Bone marrow smear: 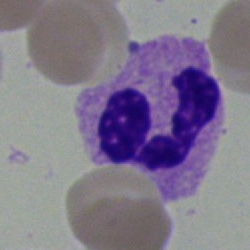 Q: What is shown here?
A: This is a segmented neutrophil.